Bone marrow smear. Brightfield microscopy, 40× oil immersion.
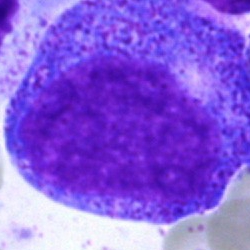
Morphological class — progranulocyte.